40× oil immersion · bone marrow aspirate smear:
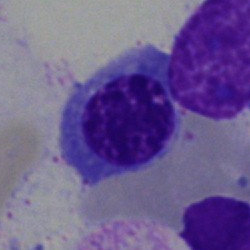
Showing an erythroblast.